Pappenheim-stained; field centered on one cell; bone marrow aspirate smear
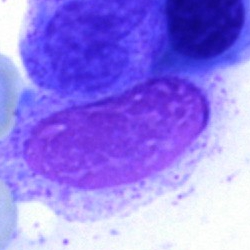

The cell is unidentifiable cell.